Bone marrow aspirate smear; brightfield microscopy, 40× oil immersion:
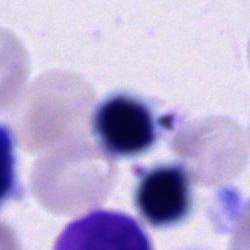An unidentifiable cell.